May-Grünwald-Giemsa/Pappenheim stain. Bone marrow smear. Single-cell crop: 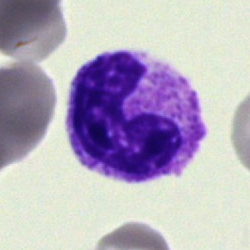Showing a band neutrophil.